Bone marrow smear: 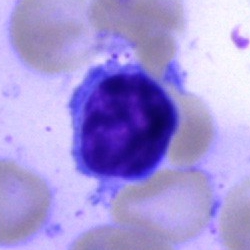Specimen: bone marrow aspirate smear.
Cell: lymphocyte.
Lineage: lymphoid.